Bone marrow smear — 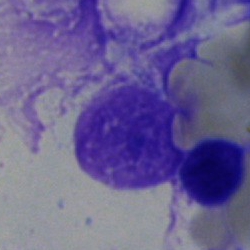 An artifact.